Bone marrow aspirate smear
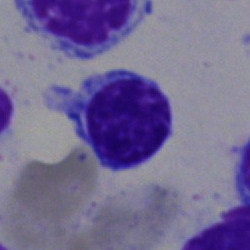

Specimen: bone marrow smear.
Morphological class: lymphocyte.